Bone marrow aspirate smear.
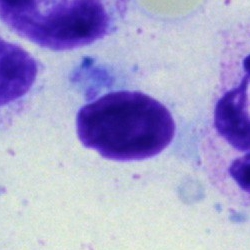 The cell shown is an artefact.